Brightfield microscopy, 40× oil immersion · bone marrow aspirate smear · 250×250
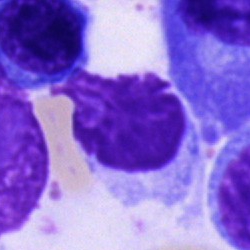

Specimen: bone marrow smear.
Morphological class: unidentifiable cell.